Image size 250×250; bone marrow aspirate smear
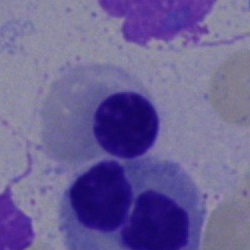
Q: What is the morphological classification of this cell?
A: It is a nucleated red blood cell.